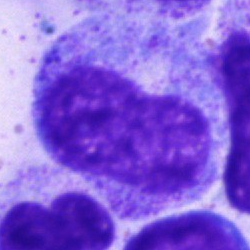

Cell at the center identified as a progranulocyte.